Cell of interest centered in the field. Bone marrow aspirate smear:
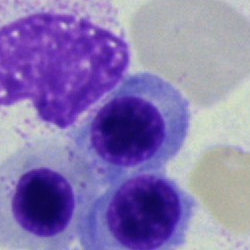
The classification is normoblast.